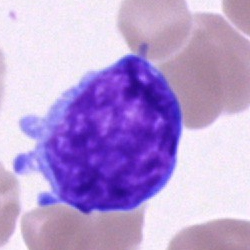

Q: What type of cell is this?
A: A blast.